Bone marrow smear: 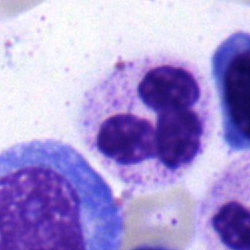

Specimen: bone marrow smear.
Classification: segmented neutrophil.